Brightfield microscopy, 40× oil immersion. Bone marrow smear. Single-cell crop: 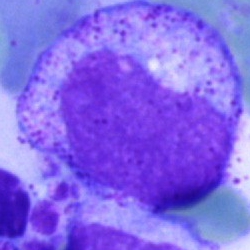 Q: Which cell type is shown here?
A: It is a myelocyte.